Bone marrow aspirate smear: 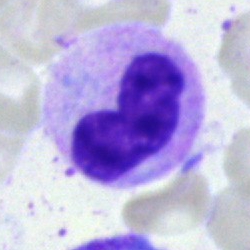

Stab cell.